May-Grünwald-Giemsa stain. Bone marrow aspirate smear
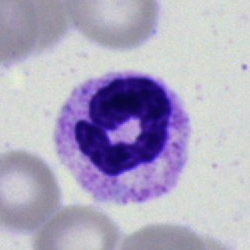Cell at the center identified as a segmented neutrophil.